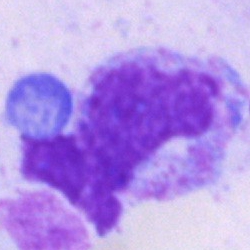
Morphology — artefact.